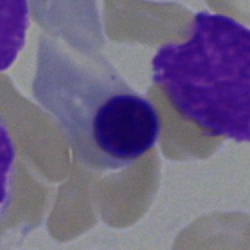

Specimen: bone marrow smear.
Classification: nucleated red blood cell.